Bone marrow smear.
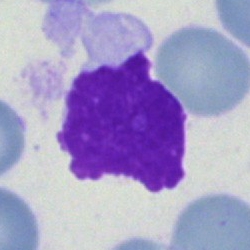Q: What is shown here?
A: It is an artefact.